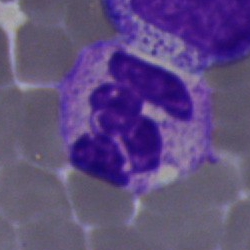Q: Which cell type is shown here?
A: This is a segmented neutrophil.